Bone marrow aspirate smear
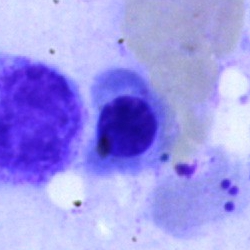

A nucleated red blood cell.